Bone marrow smear; MGG-stained
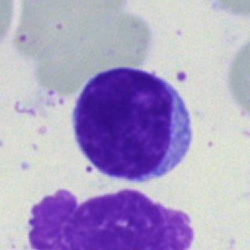
Q: What is the morphological classification of this cell?
A: A lymphocyte.